Bone marrow aspirate smear:
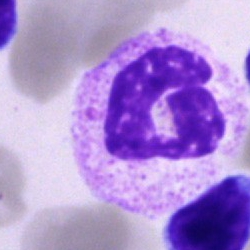 The cell type is segmented neutrophil.